Peripheral blood smear · single-cell crop.
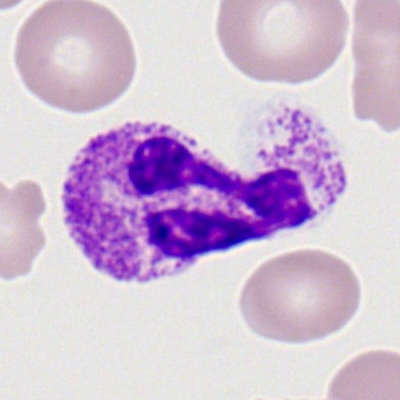
Morphology consistent with a segmented neutrophil.